May-Grünwald-Giemsa/Pappenheim stain. Bone marrow aspirate smear:
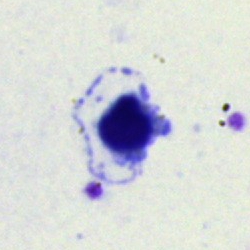

Morphological class: nucleated red cell.